Bone marrow aspirate smear; field centered on one cell
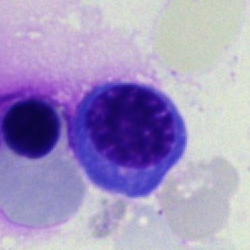 Showing a nucleated red blood cell.